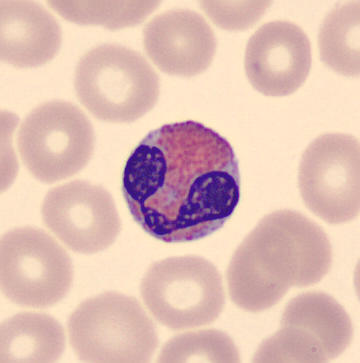 Q: What is shown here?
A: An eosinophil.
Peripheral blood smear.